100× oil immersion, 14.14 px/µm; peripheral blood smear:
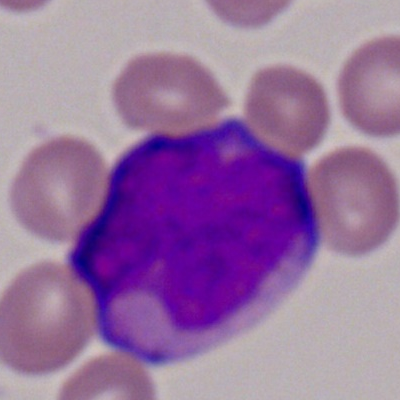 The morphological class is myeloblast.